Peripheral blood smear · cell of interest centered in the field: 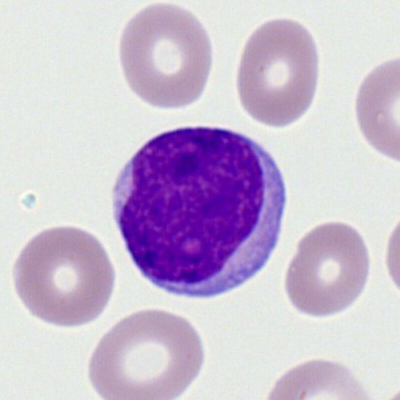 A myeloblast.